Bone marrow aspirate smear
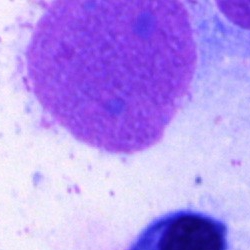 The cell shown is an artifact.